Bone marrow aspirate smear
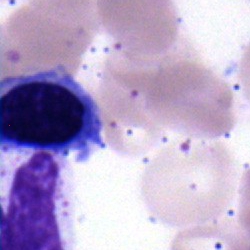 Classification — nucleated red cell.